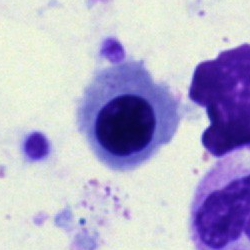Showing a nucleated red cell.